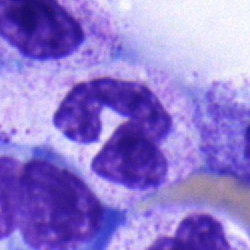 Cell: neutrophil (segmented).